Bone marrow smear · brightfield microscopy, 40× oil immersion: 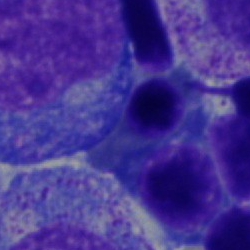
Classification: nucleated red cell.